Bone marrow aspirate smear
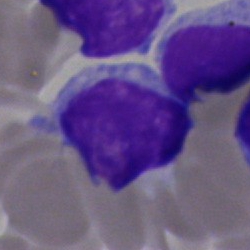

Cell — lymphocyte.